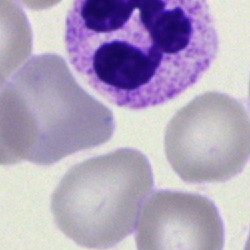

Classification: polymorphonuclear neutrophil.